Cropped around one cell · bone marrow smear: 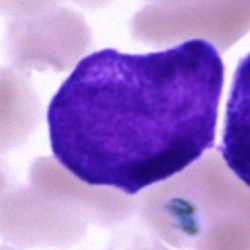Specimen: bone marrow aspirate smear.
Classification: blast cell.